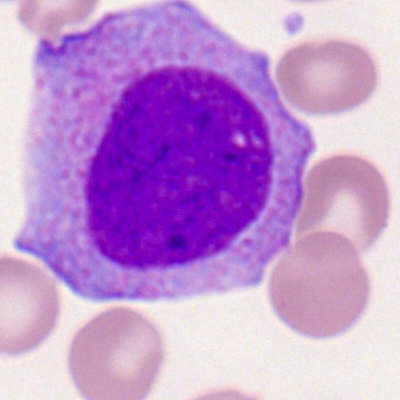 Classification: progranulocyte.